Bone marrow smear. 250 by 250 pixels
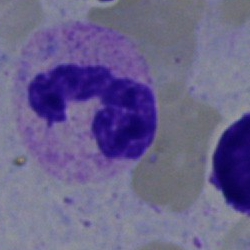
Morphological class: neutrophil (band).